Bone marrow smear
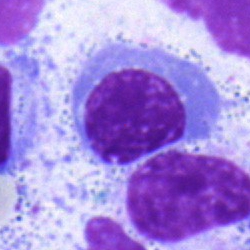
Impression — normoblast.